Bone marrow smear
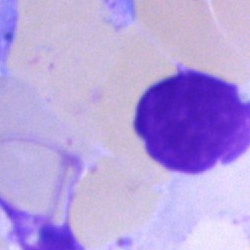
The cell is artefact.